Bone marrow aspirate smear:
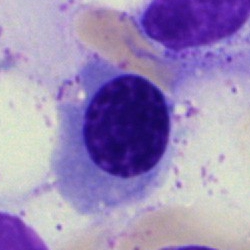 Classification: erythroblast.